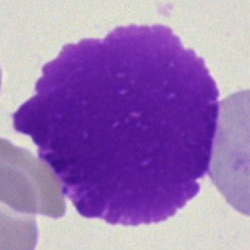 Classification = artefact.